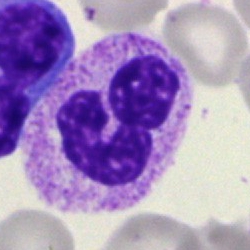 This is a polymorphonuclear neutrophil.